Peripheral blood film:
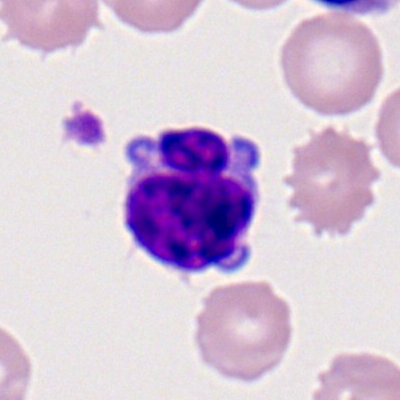Morphological class — lymphocyte.